MGG-stained; bone marrow aspirate smear
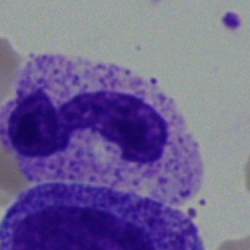
Morphology consistent with a stab cell.